Bone marrow aspirate smear.
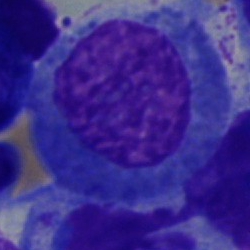

Showing a plasma cell.